Bone marrow smear
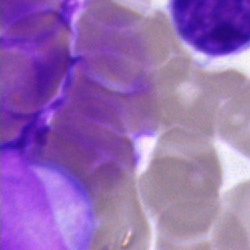
Morphology consistent with an artifact.